Bone marrow aspirate smear; 40× oil immersion:
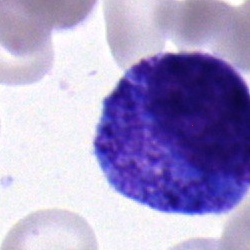
The cell type is promyelocyte.